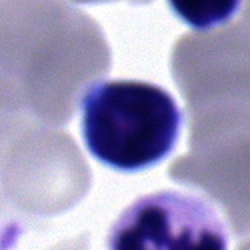
Cell = lymphocyte.